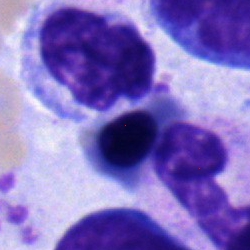 Bone marrow smear showing an erythroblast.